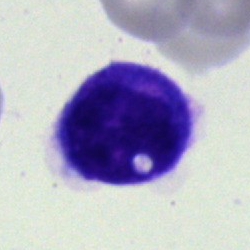Impression → lymphocyte.